Image size 250×250 · bone marrow smear — 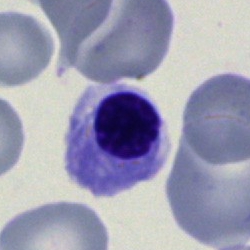
Morphology → erythroblast.